Bone marrow smear.
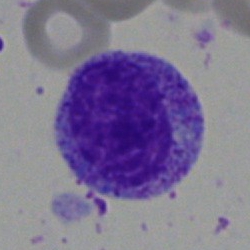

Q: Identify the cell.
A: A promyelocyte.